Bone marrow aspirate smear. Brightfield microscopy, 40× oil immersion. Field centered on one cell
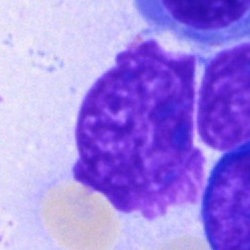

Morphology — artefact.